Bone marrow smear.
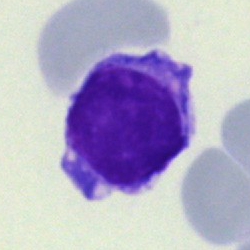

Lymphocyte.